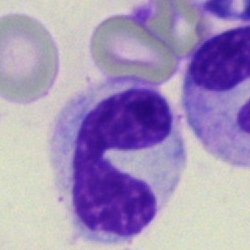Neutrophil (segmented).